Bone marrow smear — 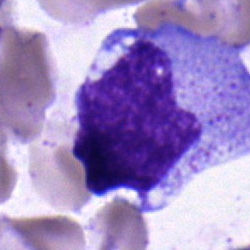

Showing a monocyte.